Bone marrow smear; Pappenheim-stained
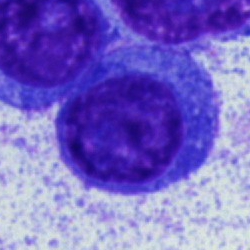Morphological class: plasma cell.